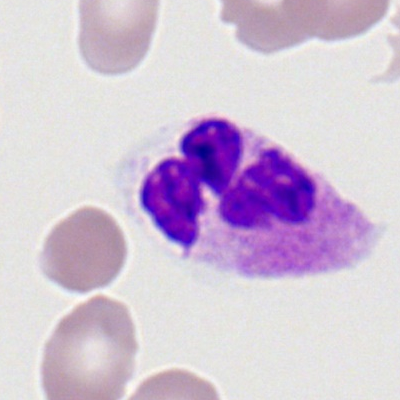Cell at the center identified as a segmented neutrophil.